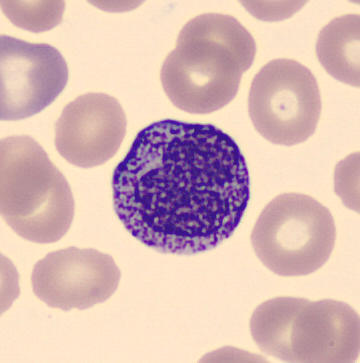

Preparation: 360 by 363 pixels. Peripheral blood film.
Q: What is the morphological classification of this cell?
A: Metamyelocyte.